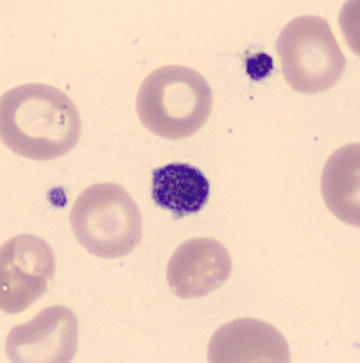

Preparation: MGG-stained; peripheral blood smear.
Morphological class = thrombocyte.